Bone marrow smear — 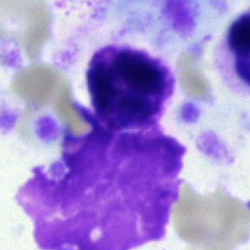
Q: What is shown here?
A: Basophilic granulocyte.